Bone marrow smear
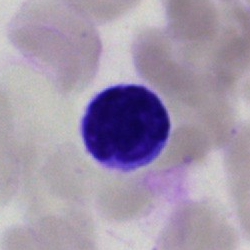

Morphology consistent with a lymphocyte.